Pappenheim-stained · bone marrow smear · 250×250 px.
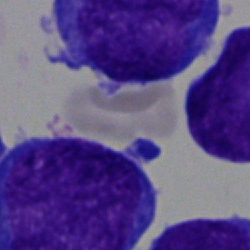
Q: Which cell type is shown here?
A: It is a blast cell.